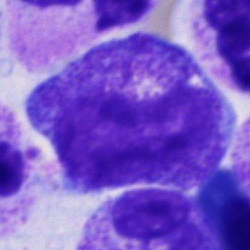

A progranulocyte on a bone marrow smear.